Bone marrow aspirate smear · 40× objective, oil immersion.
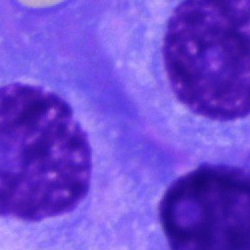Cell type = plasmacyte.